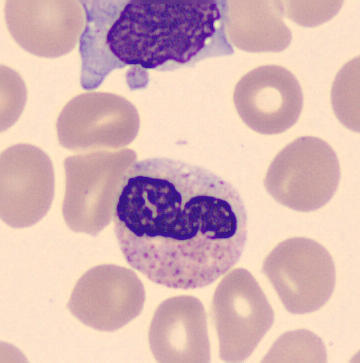 Peripheral blood film. The cell is neutrophil (segmented).